Bone marrow aspirate smear · May-Grünwald-Giemsa stain · single-cell crop.
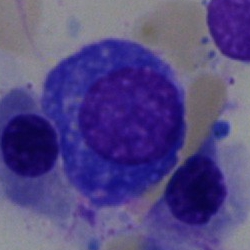Impression — plasma cell.